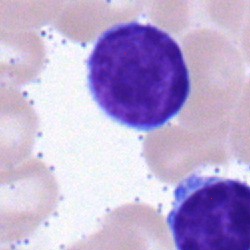

Specimen: bone marrow smear.
Cell: lymphocyte.
Lineage: lymphoid.